Bone marrow smear — 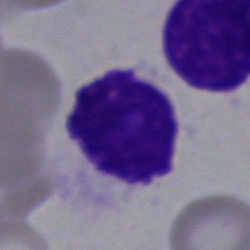

An artefact.